Bone marrow smear:
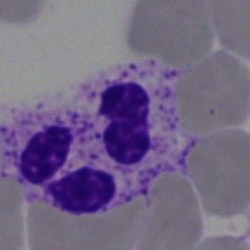Classification — neutrophil (segmented).